Bone marrow aspirate smear
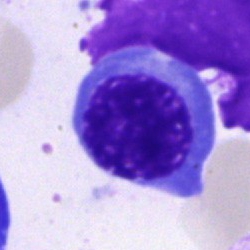
Q: Which cell type is shown here?
A: This is an erythroblast.